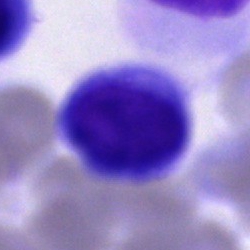

{"cell_type": "lymphocyte"}